Bone marrow smear · field centered on one cell · brightfield, 40× oil-immersion objective: 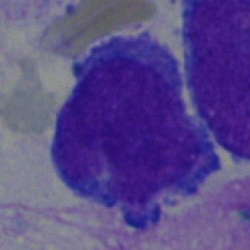A blast.